Image size 250×250 · bone marrow smear:
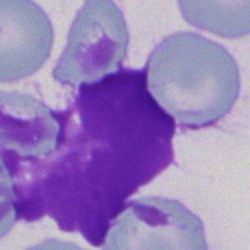{"cell_type": "artefact"}